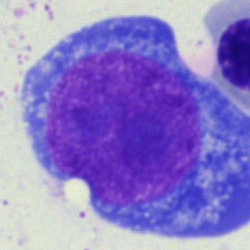{"cell_type": "pronormoblast"}